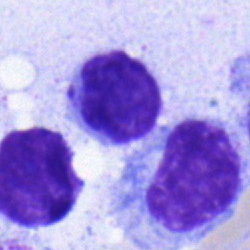
The classification is lymphocyte.